Bone marrow aspirate smear; image size 250×250 — 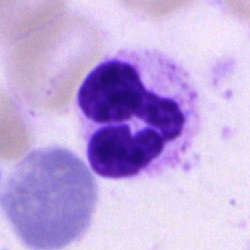
Showing a polymorphonuclear neutrophil.